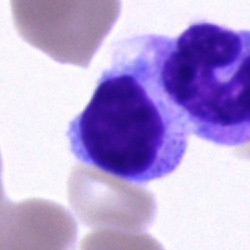 Bone marrow smear showing an unidentifiable cell.